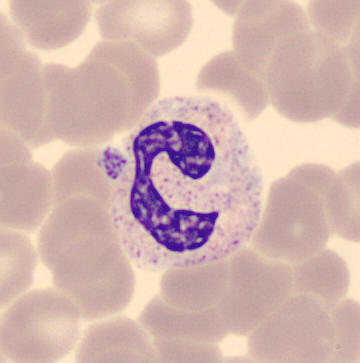
{"cell_type": "band neutrophil", "lineage": "myeloid"} Preparation: MGG-stained · peripheral blood smear.